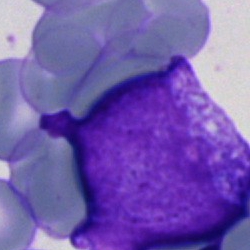

The morphological class is blast cell.